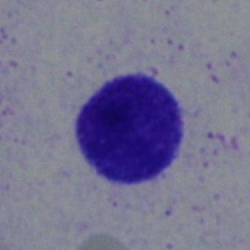

Classification — lymphocyte.